Peripheral blood film:
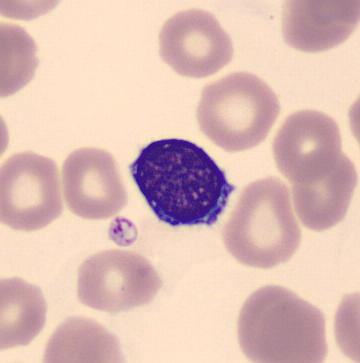 Morphology consistent with a lymphocyte.